Bone marrow aspirate smear.
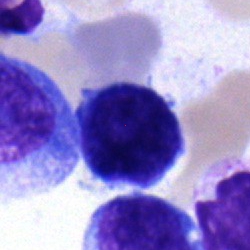

Cell type — lymphocyte.